Bone marrow aspirate smear:
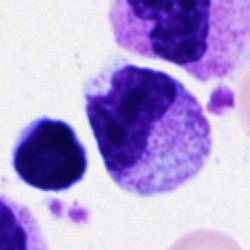
Morphology — metamyelocyte.